Brightfield, 40× oil-immersion objective. Bone marrow smear:
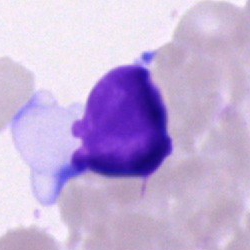
Q: What is shown here?
A: This is an artefact.